Cell of interest centered in the field · bone marrow smear · brightfield microscopy, 40× oil immersion: 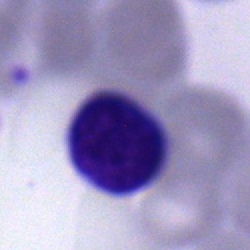

Specimen: bone marrow smear.
Classification: lymphocyte.
Lineage: lymphoid.